Peripheral blood film:
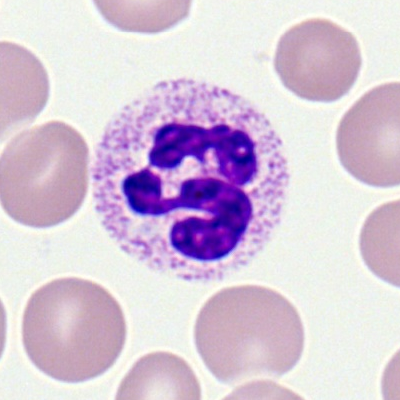
The morphological class is neutrophil (segmented).